Bone marrow aspirate smear. May-Grünwald-Giemsa stain:
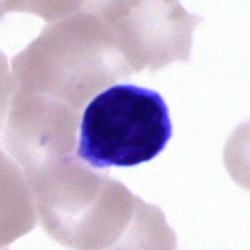Impression — lymphocyte.